Bone marrow aspirate smear — 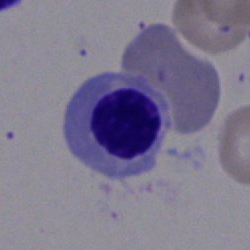
Specimen: bone marrow smear.
Cell type: nucleated red blood cell.